Bone marrow aspirate smear; 40× objective, oil immersion; MGG-stained: 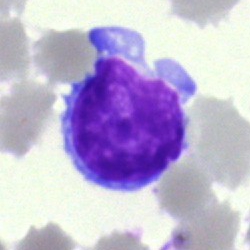

Cell at the center identified as a lymphocyte.